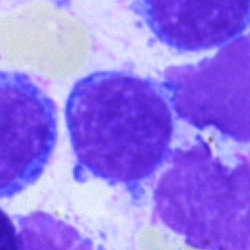 Cell: lymphocyte.